Bone marrow aspirate smear; 250 by 250 pixels: 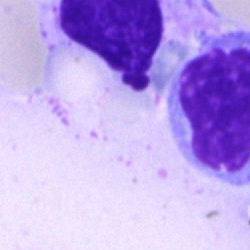

{"cell_type": "artefact"}